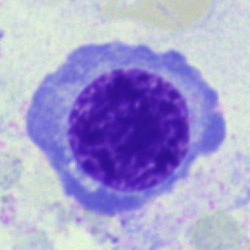 Morphology → nucleated red blood cell.